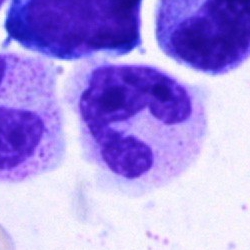 Morphology consistent with a segmented neutrophil.